May-Grünwald-Giemsa/Pappenheim stain · bone marrow aspirate smear — 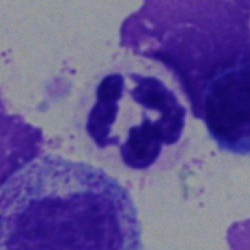

Morphology consistent with a segmented neutrophil.